Bone marrow aspirate smear
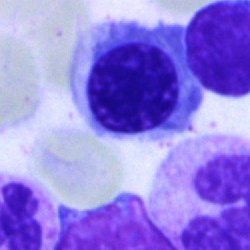 Cell — nucleated red blood cell.